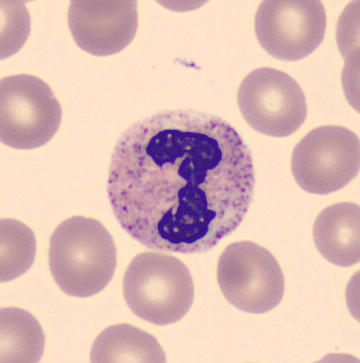
Specimen: peripheral blood film.
Morphological class: segmented neutrophil.
Lineage: myeloid.